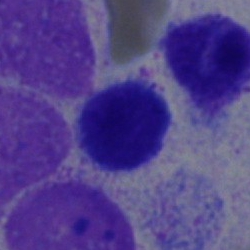 The cell shown is a lymphocyte.